Single-cell crop · bone marrow aspirate smear
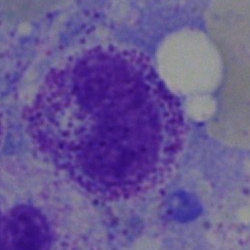A neutrophil (band).